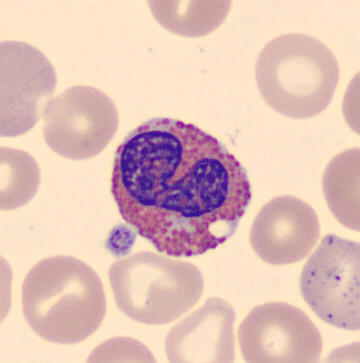 Preparation: May-Grünwald-Giemsa-stained · peripheral blood film. {"cell_type": "eosinophil", "lineage": "myeloid"}